Image size 250×250. Bone marrow aspirate smear
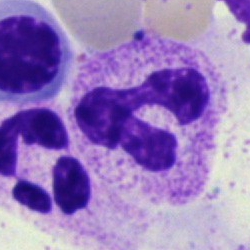
A segmented neutrophil.